250 by 250 pixels. Bone marrow smear:
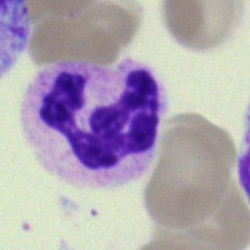 Morphological class — neutrophil (segmented).